Bone marrow aspirate smear:
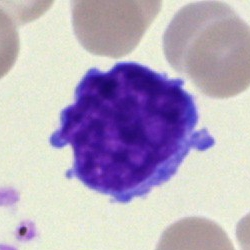Specimen: bone marrow aspirate smear.
Cell type: blast.